Bone marrow aspirate smear — 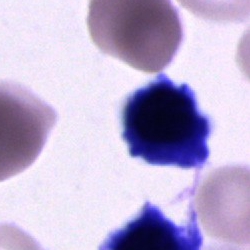
This is an unidentifiable cell.